Bone marrow aspirate smear:
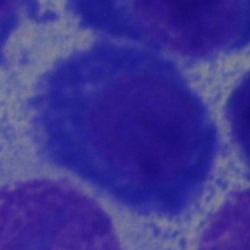This is a plasmacyte.